Bone marrow smear:
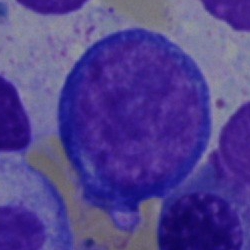Cell = pronormoblast.